Romanowsky stain · cell of interest centered in the field · peripheral blood smear — 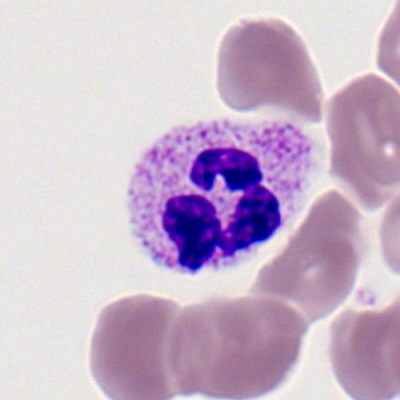Cell type = neutrophil (segmented).